Bone marrow aspirate smear:
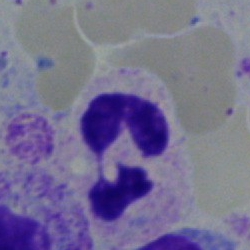
Classification — polymorphonuclear neutrophil.